Bone marrow aspirate smear. 250×250:
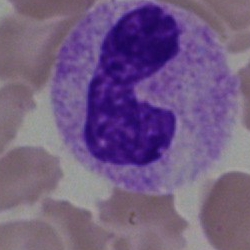Classification: neutrophil (segmented).